Cropped around one cell. 40× objective, oil immersion. Bone marrow smear.
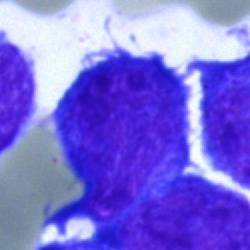
Q: What is the morphological classification of this cell?
A: Blast cell.